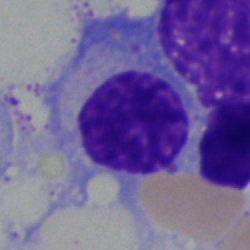 Plasma cell.